Bone marrow aspirate smear: 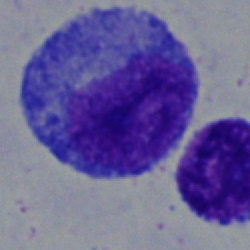 Cell at the center identified as a myelocyte.